Bone marrow smear:
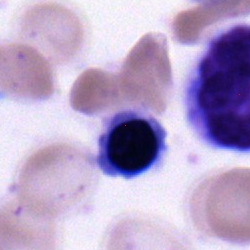
Cell — erythroblast.